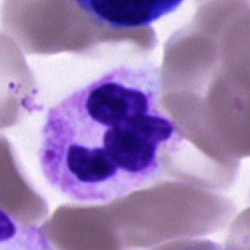
Q: What cell is this?
A: This is a neutrophil (segmented).